Bone marrow aspirate smear · field centered on one cell.
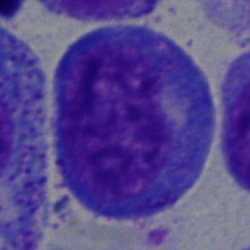 Morphology consistent with a progranulocyte.